Bone marrow smear — 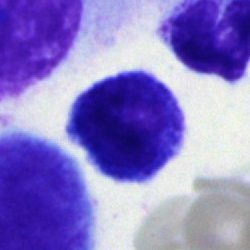
Cell at the center identified as a myelocyte.